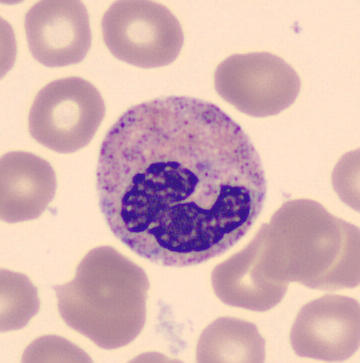

Morphology → segmented neutrophil.
Peripheral blood film · field centered on one cell.